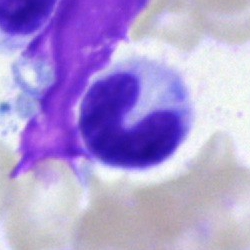

Q: What is the morphological classification of this cell?
A: A stab cell.